Bone marrow smear.
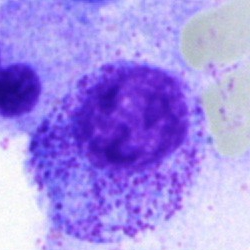 Myelocyte.